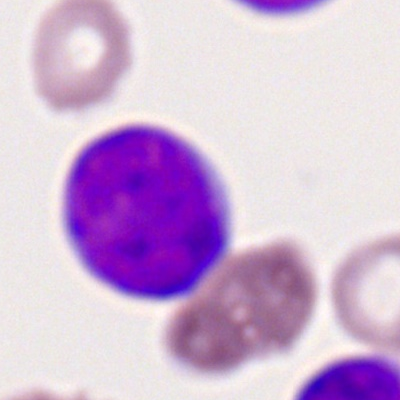
Specimen: peripheral blood smear.
Cell type: myeloblast.